Brightfield microscopy, 40× oil immersion · MGG-stained · bone marrow smear.
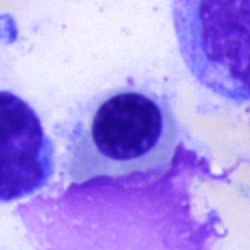Morphology consistent with a normoblast.